Bone marrow smear; 40× objective, oil immersion: 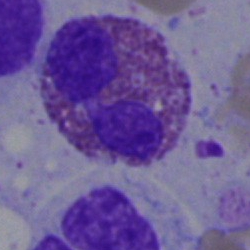
Showing an eosinophil.